Field centered on one cell; 250×250; bone marrow smear
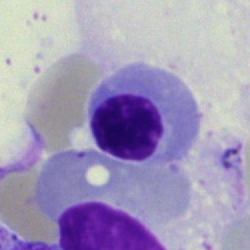 Specimen: bone marrow smear.
Cell type: normoblast.